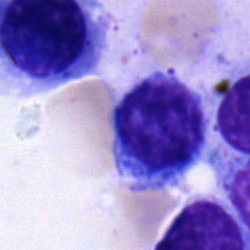Cell = lymphocyte.